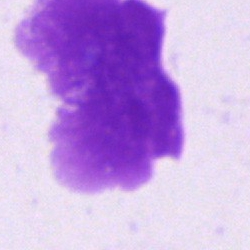

The classification is artifact.